Bone marrow smear:
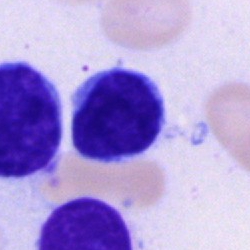Specimen: bone marrow smear.
Morphological class: lymphocyte.